Romanowsky-type stain · peripheral blood film: 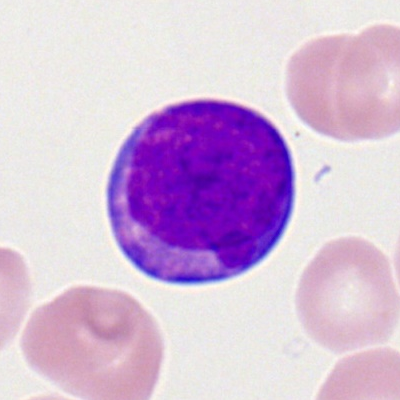

A myeloblast.